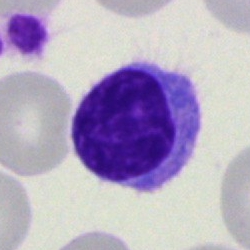 Cell = lymphocyte.